Bone marrow aspirate smear
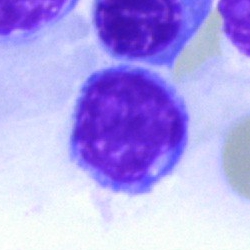

Classification — lymphocyte.